Bone marrow aspirate smear; 250×250 — 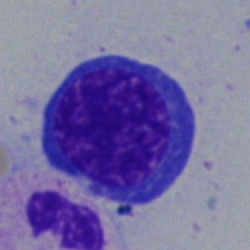 Morphology — erythroblast.